Brightfield, 40× oil-immersion objective; bone marrow aspirate smear
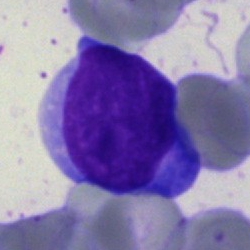 Cell: blast cell.